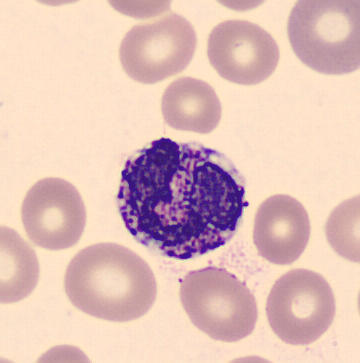This is a basophil. Peripheral blood film.